Bone marrow smear — 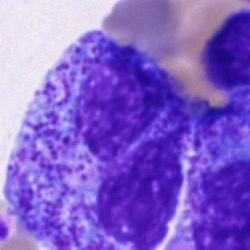 Q: What is the morphological classification of this cell?
A: A progranulocyte.